Single-cell crop. Bone marrow smear. 250×250 px:
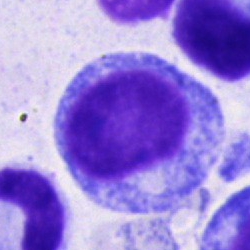Cell type — progranulocyte.